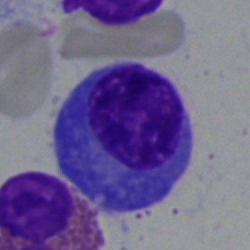

Morphological class = plasmacyte.